Bone marrow smear: 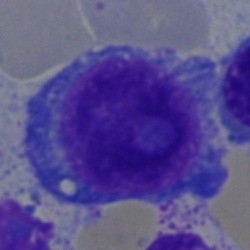 This is a plasma cell.